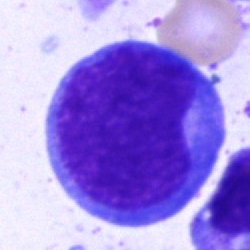

Q: Identify the cell.
A: It is a blast.